Bone marrow smear.
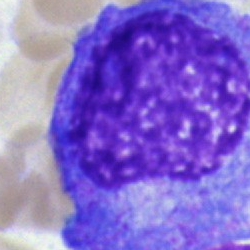Cell at the center identified as a progranulocyte.